Bone marrow smear
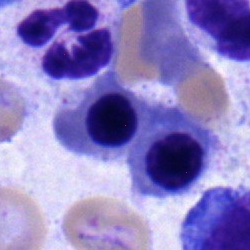 Cell at the center identified as a normoblast.